Field centered on one cell. 250×250 px. Bone marrow aspirate smear
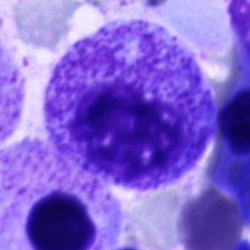
Morphology consistent with a promyelocyte.